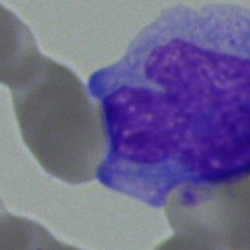 Q: Identify the cell.
A: A monocyte.